Bone marrow aspirate smear.
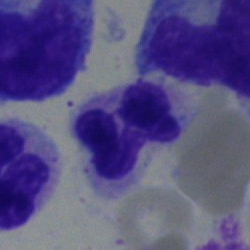 Morphological class = segmented neutrophil.